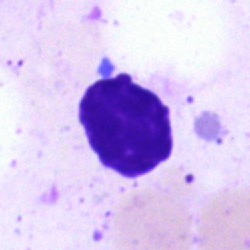
Q: What is shown here?
A: Artefact.